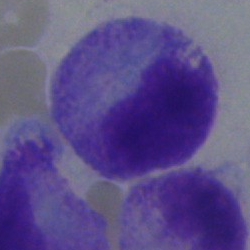

Cell at the center identified as a myelocyte.